Bone marrow smear:
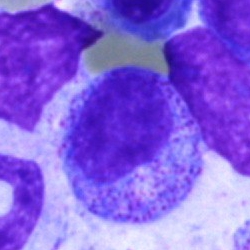This is a myelocyte.